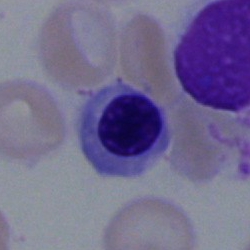Q: What is shown here?
A: Nucleated red blood cell.